Bone marrow aspirate smear
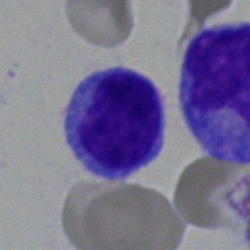
Impression → lymphocyte.